MGG-stained; bone marrow aspirate smear: 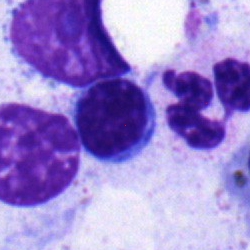 Q: What type of cell is this?
A: It is a lymphocyte.